Bone marrow smear
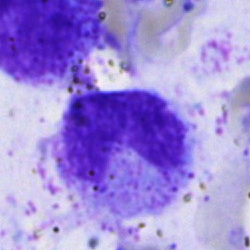

Showing a neutrophil (band).